Peripheral blood film.
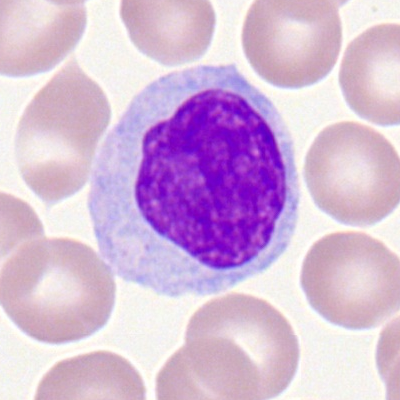Cell: monocyte.